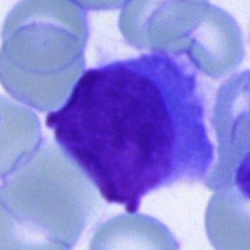

Showing a lymphocyte.